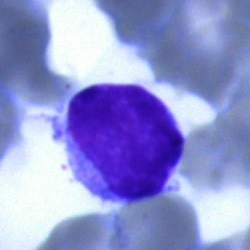 {"cell_type": "lymphocyte", "lineage": "lymphoid"}